Bone marrow aspirate smear. Pappenheim-stained — 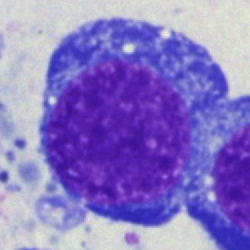

Nucleated red cell.